Bone marrow smear
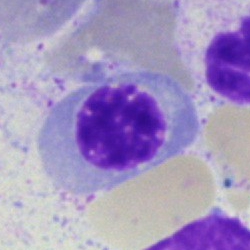
Impression — nucleated red cell.